May-Grünwald-Giemsa/Pappenheim stain · cell of interest centered in the field · bone marrow aspirate smear: 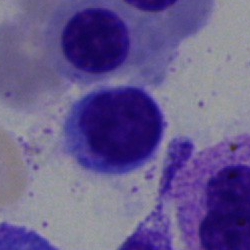

Morphology → lymphocyte.